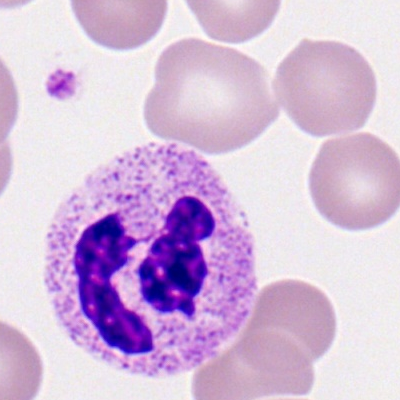
Specimen: peripheral blood film.
Cell type: segmented neutrophil.